Bone marrow smear: 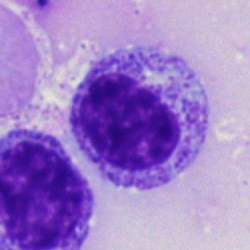Cell at the center identified as a myelocyte.